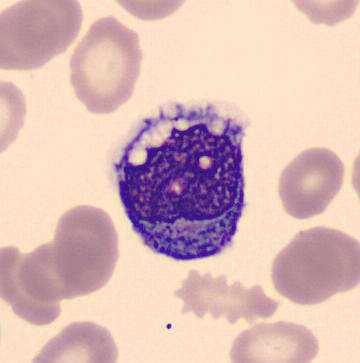
Q: Identify the cell.
A: This is a monocyte.
Image: Peripheral blood smear.